May-Grünwald-Giemsa/Pappenheim stain · bone marrow smear: 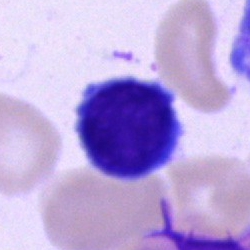

Q: What cell is this?
A: Lymphocyte.